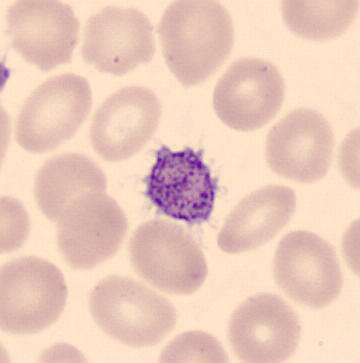

Morphology consistent with a thrombocyte.

Peripheral blood film · image size 360×363 · MGG stain.